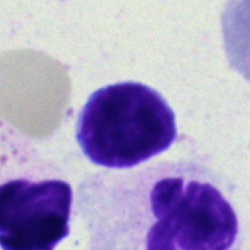Morphology — lymphocyte.